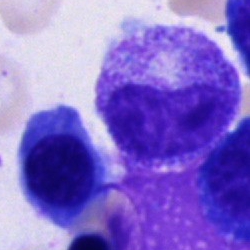Specimen: bone marrow aspirate smear.
Cell type: metamyelocyte.